Bone marrow smear.
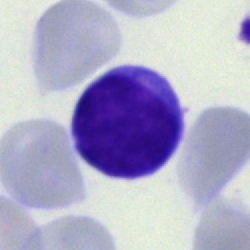
{"cell_type": "lymphocyte", "lineage": "lymphoid"}